Bone marrow smear. May-Grünwald-Giemsa stain:
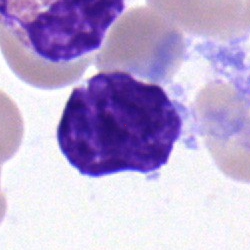Cell type = lymphocyte.